Bone marrow smear.
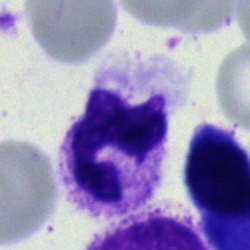This is a neutrophil (segmented).